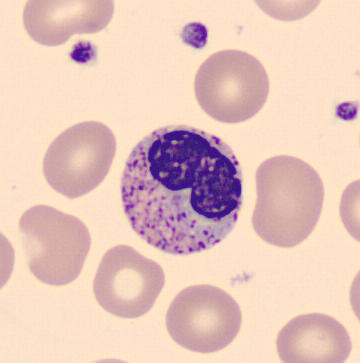
Preparation: Peripheral blood film.

Impression → band-form neutrophil.